Bone marrow smear; field centered on one cell; 250×250 — 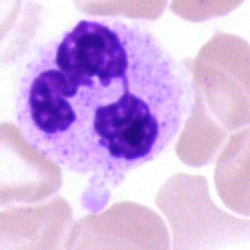
The cell type is neutrophil (segmented).